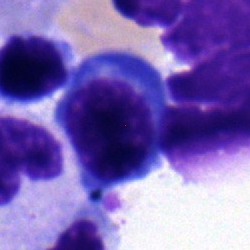Specimen: bone marrow aspirate smear.
Cell: plasmacyte.
Lineage: lymphoid.